Field centered on one cell; bone marrow aspirate smear
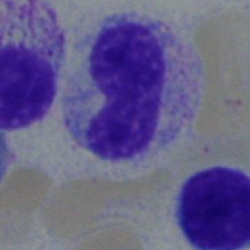
{"cell_type": "neutrophil (band)", "lineage": "myeloid"}